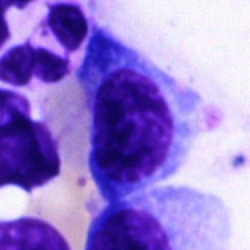

Morphology → normoblast.